May-Grünwald-Giemsa/Pappenheim stain; bone marrow aspirate smear
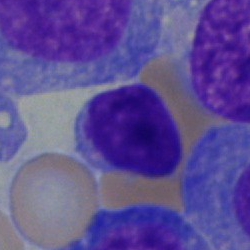

Morphology consistent with a lymphocyte.